Single-cell crop. Brightfield, 100× oil-immersion objective. Peripheral blood film: 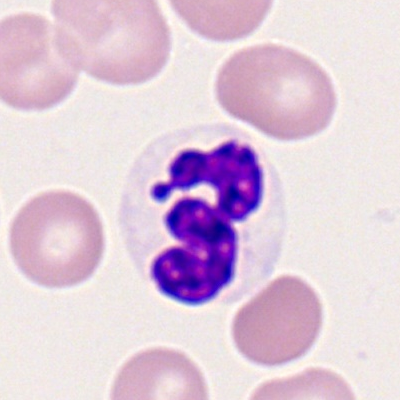This is a segmented neutrophil.